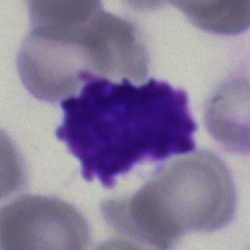
Cell at the center identified as an artifact.